Bone marrow smear
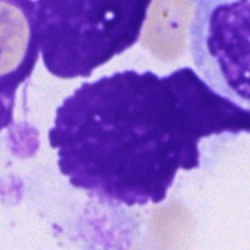

The cell shown is an artefact.